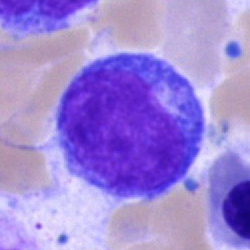 Specimen: bone marrow aspirate smear.
Cell type: blast.